Peripheral blood smear:
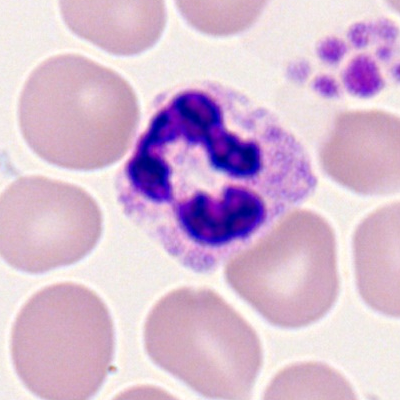
Showing a neutrophil (segmented).